May-Grünwald-Giemsa/Pappenheim stain; cell of interest centered in the field; bone marrow aspirate smear.
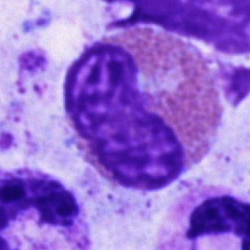
Morphology → eosinophil.